Cell of interest centered in the field · bone marrow smear · May-Grünwald-Giemsa stain
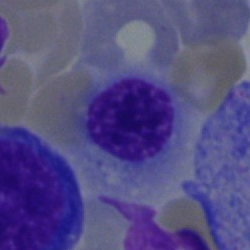

Morphology consistent with a nucleated red blood cell.